Bone marrow aspirate smear.
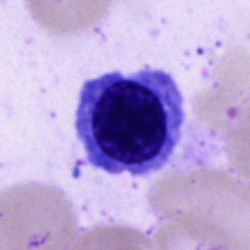This is a nucleated red blood cell.